Bone marrow aspirate smear · brightfield, 40× oil-immersion objective · May-Grünwald-Giemsa/Pappenheim stain.
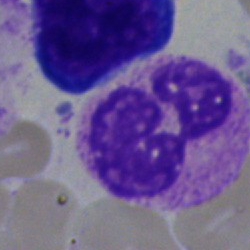 Showing a polymorphonuclear neutrophil.